Bone marrow aspirate smear; brightfield microscopy, 40× oil immersion:
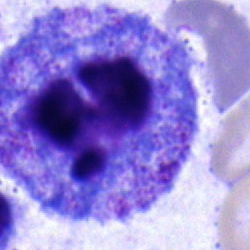
Morphology consistent with a progranulocyte.